Bone marrow smear
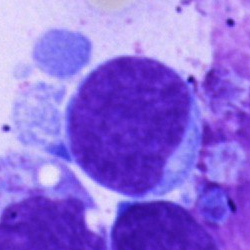

Showing a blast.